Cropped around one cell; bone marrow smear
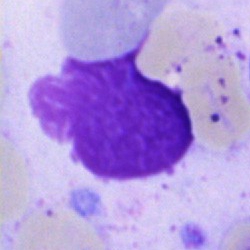 Q: What is shown here?
A: An artefact.